Bone marrow smear:
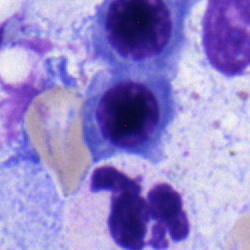

Cell — nucleated red blood cell.